Field centered on one cell. Bone marrow aspirate smear.
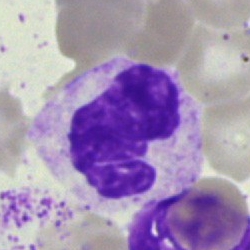
Q: What cell is this?
A: It is a neutrophil (segmented).